250 by 250 pixels; bone marrow smear — 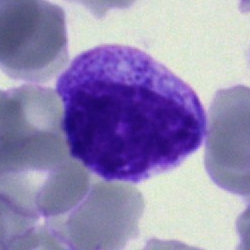Q: Identify the cell.
A: It is a myelocyte.